Field centered on one cell; 250 by 250 pixels; bone marrow smear
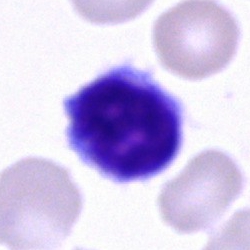
Cell at the center identified as a lymphocyte.